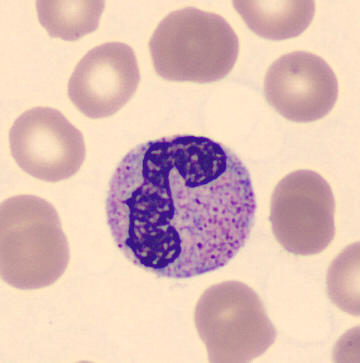 Identified as a neutrophil (band).